Field centered on one cell; peripheral blood smear; 400×400 px.
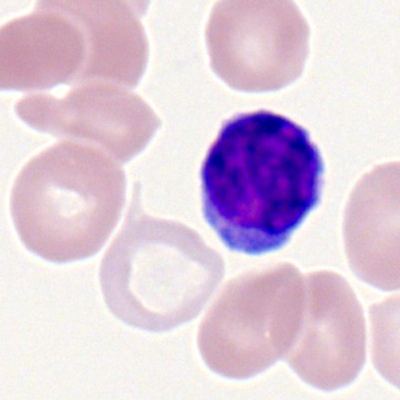Cell: typical lymphocyte.